Peripheral blood film. Brightfield, 100× oil-immersion objective:
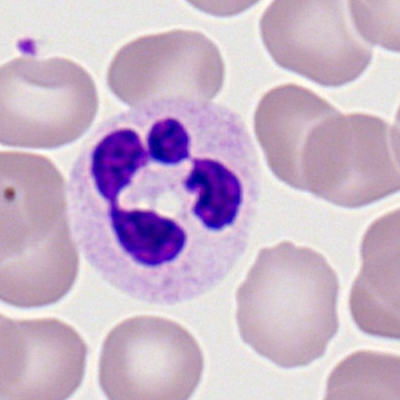

The morphological class is segmented neutrophil.